MGG-stained; bone marrow smear:
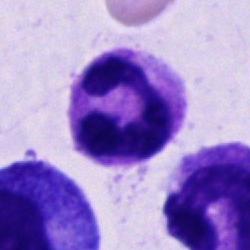
Impression — segmented neutrophil.